Bone marrow aspirate smear · single-cell crop — 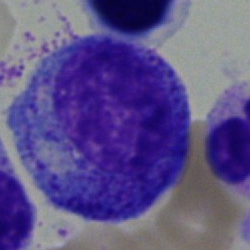A progranulocyte.